Bone marrow smear.
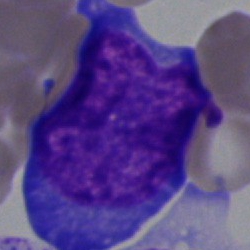 Q: What cell is this?
A: Blast cell.